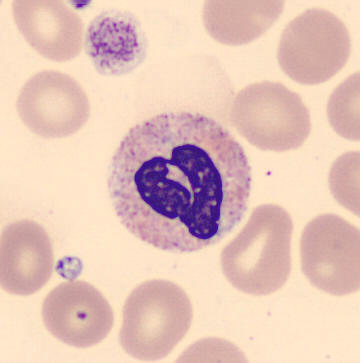

This is a neutrophil (segmented).

Preparation: Peripheral blood smear.